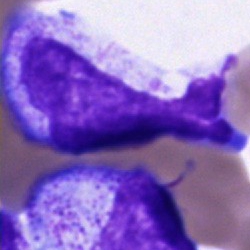 Cell type = unidentifiable cell.